Bone marrow aspirate smear · 250×250 px: 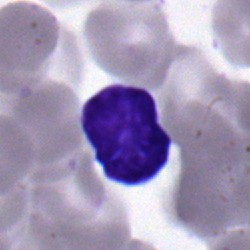
Specimen: bone marrow smear.
Classification: lymphocyte.